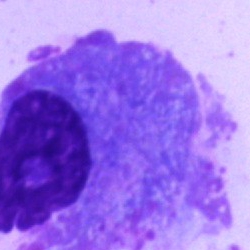{"cell_type": "plasma cell", "lineage": "lymphoid"}